Bone marrow aspirate smear; 40× oil immersion:
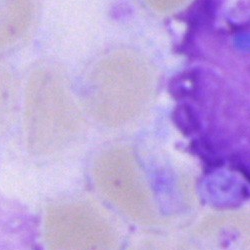Cell type — artefact.